Bone marrow smear; MGG-stained:
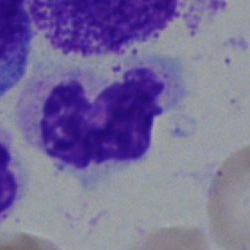
Q: What is shown here?
A: It is a polymorphonuclear neutrophil.